Bone marrow aspirate smear · 250 by 250 pixels — 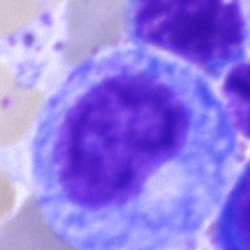

Q: What is shown here?
A: It is a progranulocyte.